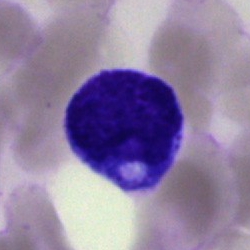
Q: What type of cell is this?
A: This is a lymphocyte.